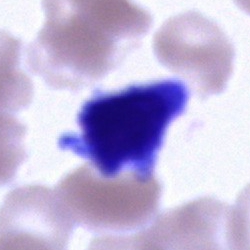 Morphological class: unidentifiable cell.